Peripheral blood film — 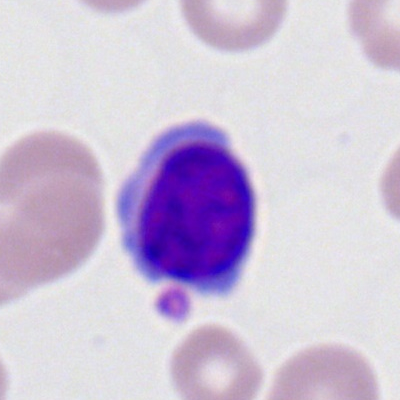Q: What cell is this?
A: A typical lymphocyte.